Bone marrow smear.
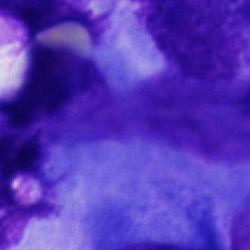

A cell not matching the other categories.